Bone marrow aspirate smear · 250×250 px · 40× oil immersion
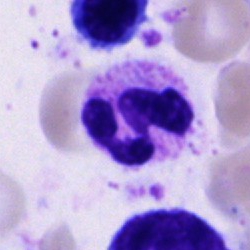The cell shown is a neutrophil (segmented).